Bone marrow aspirate smear. 250×250 px: 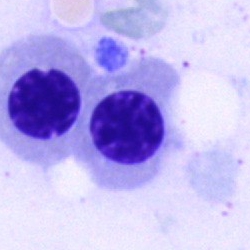 A nucleated red blood cell.